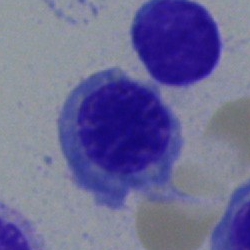Q: What is shown here?
A: An erythroblast.